Peripheral blood smear.
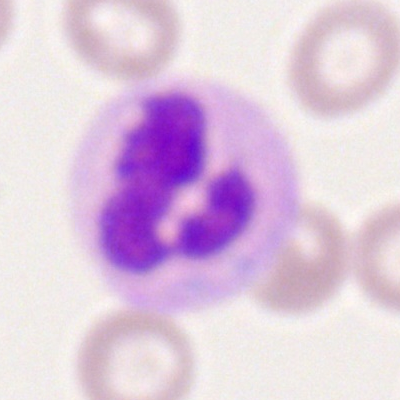

Morphology consistent with a segmented neutrophil.